Bone marrow aspirate smear: 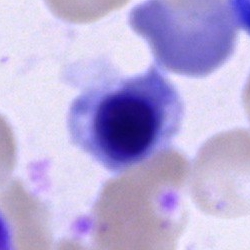
Classification: nucleated red blood cell.